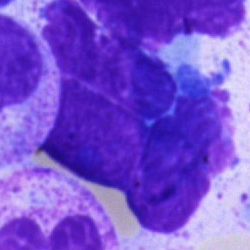

Impression → artifact.